Bone marrow smear — 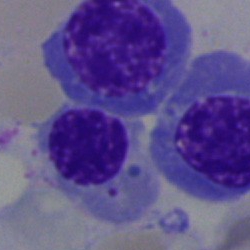

Impression — nucleated red cell.